Bone marrow aspirate smear
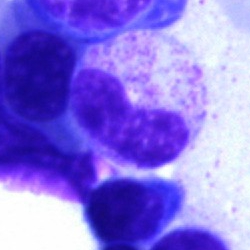 Stab cell.